Bone marrow aspirate smear; single-cell crop; 250×250 px
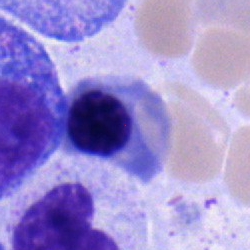 Q: What cell is this?
A: Normoblast.